Peripheral blood film · CellaVision DM96 · May Grünwald-Giemsa stain: 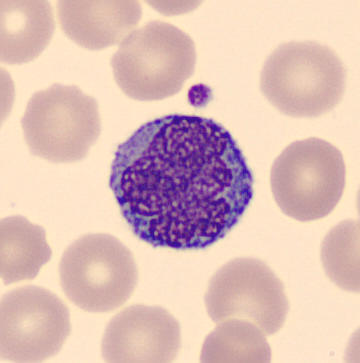
Morphological class = monocyte.